MGG-stained · bone marrow smear:
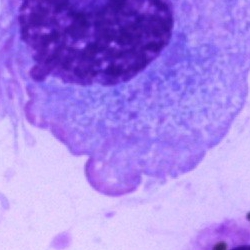Plasmacyte.